40× objective, oil immersion; bone marrow smear:
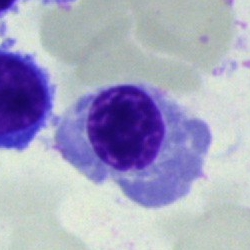Impression → normoblast.